100× objective, oil immersion; peripheral blood smear; Romanowsky stain — 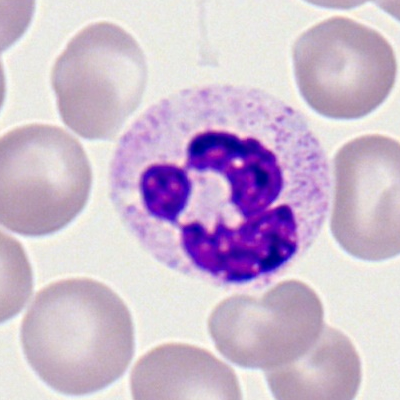

Q: What cell is this?
A: Neutrophil (segmented).